Bone marrow aspirate smear; brightfield, 40× oil-immersion objective; 250 by 250 pixels: 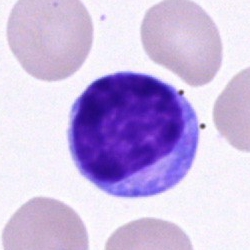
Classification = lymphocyte.